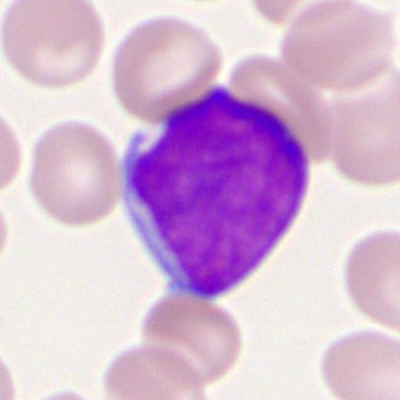 Cell type — myeloblast.